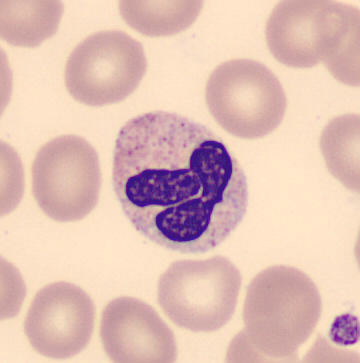
Morphological class — band neutrophil.